Pappenheim-stained · bone marrow smear:
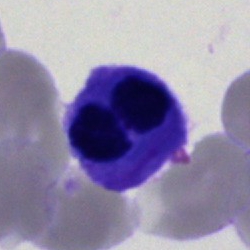Q: What type of cell is this?
A: It is a normoblast.